Bone marrow aspirate smear
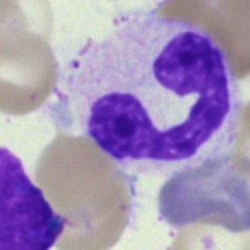Q: Which cell type is shown here?
A: Segmented neutrophil.